Peripheral blood smear
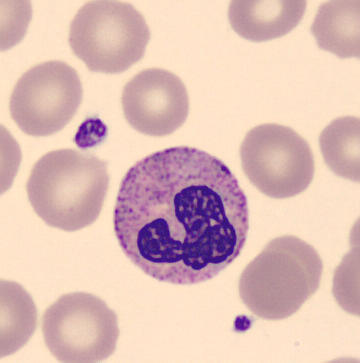
The cell type is band-form neutrophil.